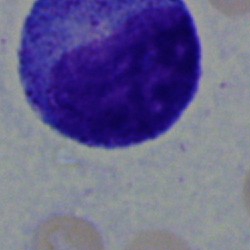

Single-cell crop from a bone marrow smear: promyelocyte.